Cropped around one cell · bone marrow aspirate smear — 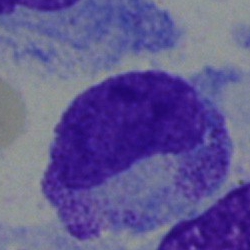Classification = metamyelocyte.